Field centered on one cell. Bone marrow smear.
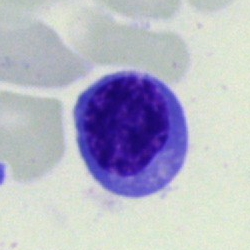Q: Which cell type is shown here?
A: This is an erythroblast.